Bone marrow aspirate smear.
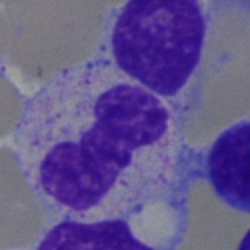 Showing a band-form neutrophil.